Bone marrow smear; Pappenheim-stained — 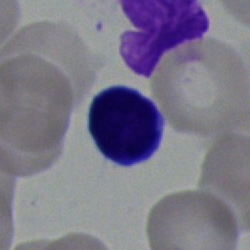 Q: Identify the cell.
A: Lymphocyte.